Image size 250×250 · bone marrow aspirate smear · cropped around one cell — 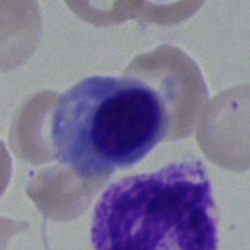Q: Which cell type is shown here?
A: An erythroblast.